Bone marrow smear. 250×250 px
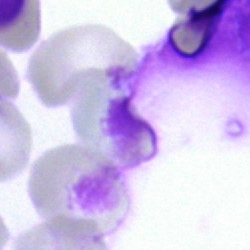

Cell at the center identified as an artifact.